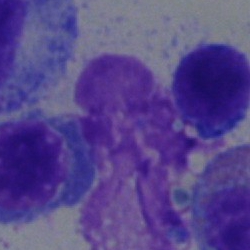

Q: What is shown here?
A: An artifact.